Bone marrow aspirate smear
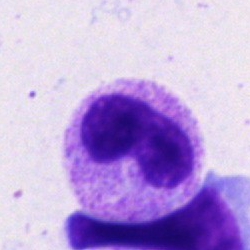
A metamyelocyte.